Bone marrow aspirate smear
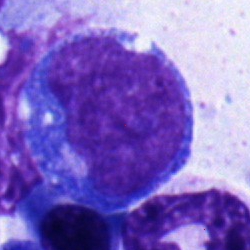Q: Identify the cell.
A: This is a pronormoblast.